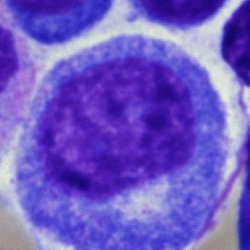 Q: What is the morphological classification of this cell?
A: A promyelocyte.